Peripheral blood film:
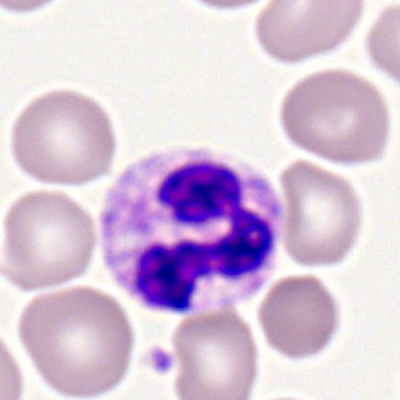Impression → polymorphonuclear neutrophil.